Bone marrow smear
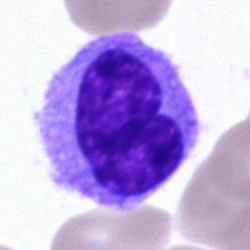

Cell at the center identified as a monocyte.